Bone marrow smear.
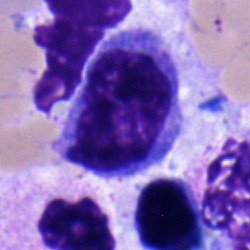

This is a monocyte.